Bone marrow smear.
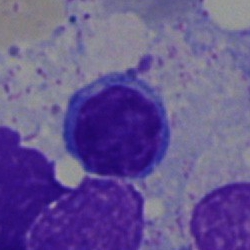Cell type — lymphocyte.